250×250 px · bone marrow smear — 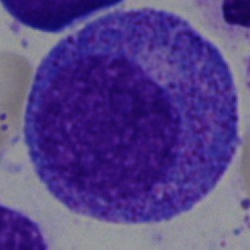 The cell type is promyelocyte.